Bone marrow aspirate smear:
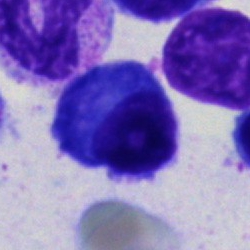A plasma cell.